Bone marrow aspirate smear
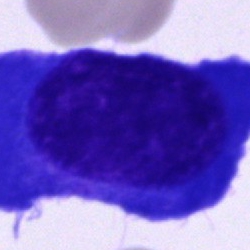
Q: What is the morphological classification of this cell?
A: A plasmacyte.